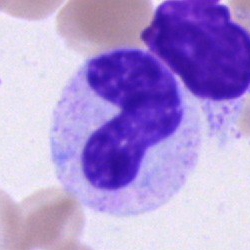 Cell — stab cell.